Bone marrow smear; May-Grünwald-Giemsa/Pappenheim stain; 40× objective, oil immersion.
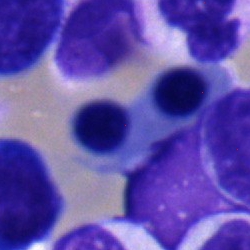 Normoblast.